Bone marrow aspirate smear — 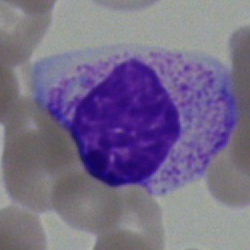
Specimen: bone marrow smear.
Cell: blast.